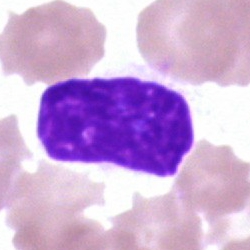

Showing an artifact.